Bone marrow smear:
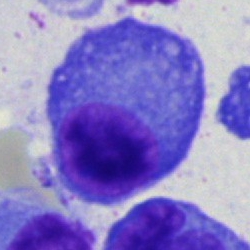 Morphology — plasmacyte.